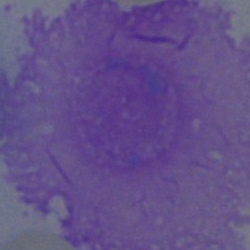
Morphology consistent with an artefact.